Bone marrow aspirate smear; 250 by 250 pixels; 40× oil immersion — 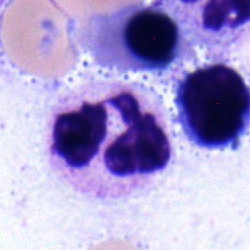This is a segmented neutrophil.